Bone marrow smear:
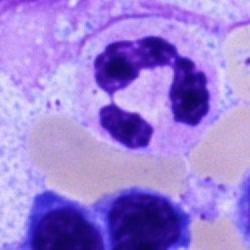 A polymorphonuclear neutrophil.